Bone marrow smear · cropped around one cell
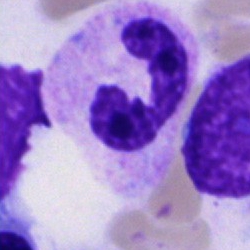 A band neutrophil.